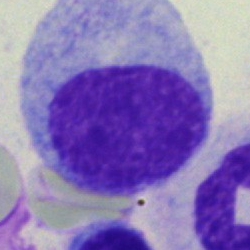Cell at the center identified as a progranulocyte.